Bone marrow smear; cropped around one cell — 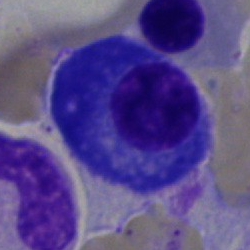 Cell type — plasma cell.